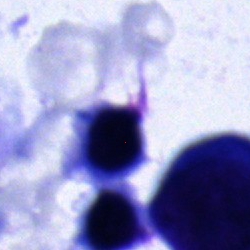

Showing a normoblast.